Bone marrow aspirate smear — 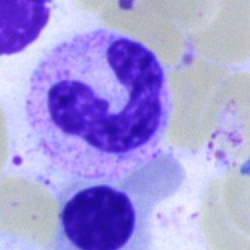
Specimen: bone marrow smear.
Cell: neutrophil (segmented).
Lineage: myeloid.